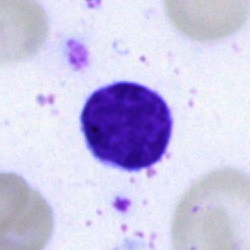 Q: Identify the cell.
A: It is a lymphocyte.